Bone marrow smear · May-Grünwald-Giemsa/Pappenheim stain · cropped around one cell — 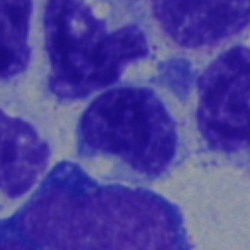
Showing a lymphocyte.